Single-cell crop; bone marrow aspirate smear — 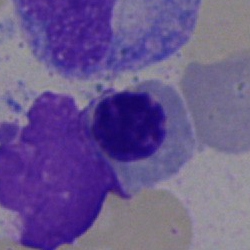

Specimen: bone marrow aspirate smear.
Cell type: nucleated red cell.